Bone marrow smear.
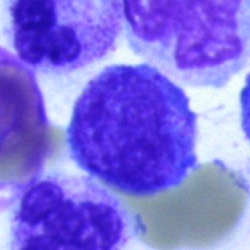
Morphological class — blast.